40× oil immersion · bone marrow smear — 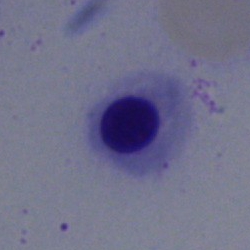

A nucleated red blood cell.